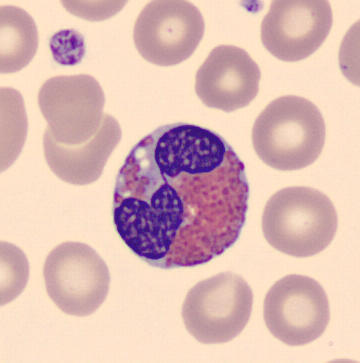 Classification = eosinophilic granulocyte.